Bone marrow smear — 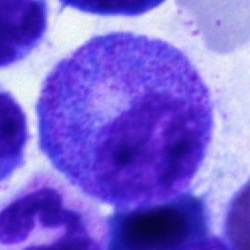

Showing a promyelocyte.